Bone marrow aspirate smear: 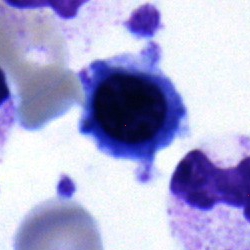Q: Identify the cell.
A: A normoblast.